Single-cell crop; bone marrow smear: 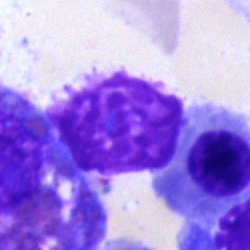
Morphological class — artefact.